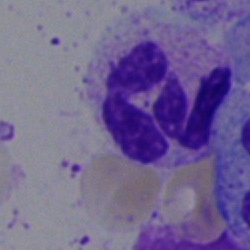

Morphology consistent with a polymorphonuclear neutrophil.